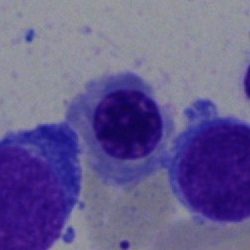Classification: nucleated red blood cell.